Bone marrow aspirate smear · 250×250 — 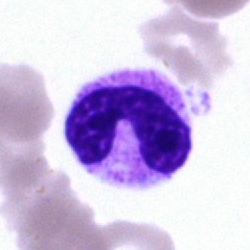
Morphology consistent with a polymorphonuclear neutrophil.